Bone marrow aspirate smear
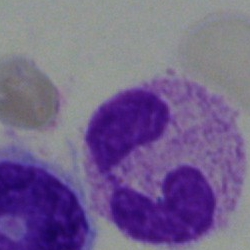Cell = neutrophil (segmented).